Bone marrow smear.
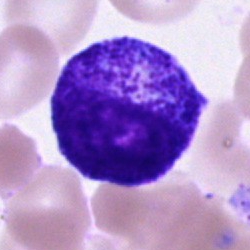 Cell type: myelocyte.